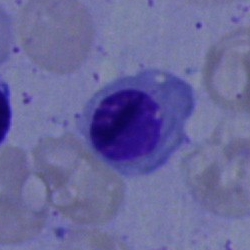 Q: What type of cell is this?
A: This is a nucleated red blood cell.